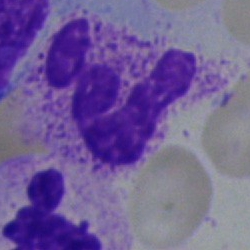This is a polymorphonuclear neutrophil.